Bone marrow smear: 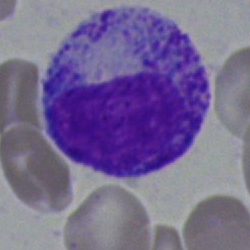Specimen: bone marrow aspirate smear.
Cell type: myelocyte.